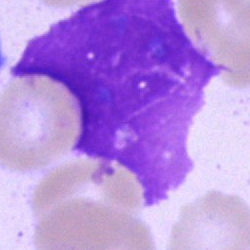Specimen: bone marrow aspirate smear.
Classification: artifact.